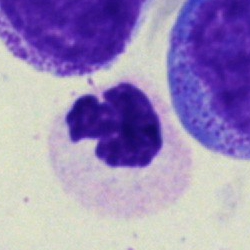
Q: Which cell type is shown here?
A: It is a neutrophil (segmented).